Bone marrow smear
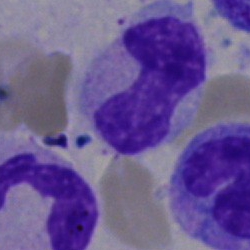

Morphological class: band neutrophil.